Cropped around one cell · peripheral blood film: 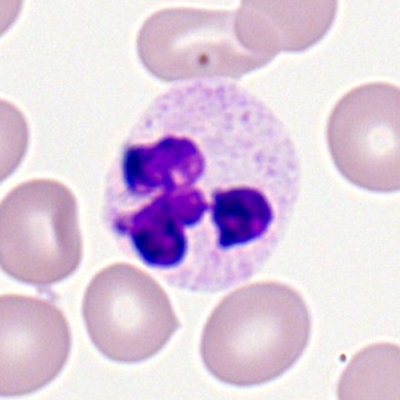
Q: What type of cell is this?
A: It is a polymorphonuclear neutrophil.